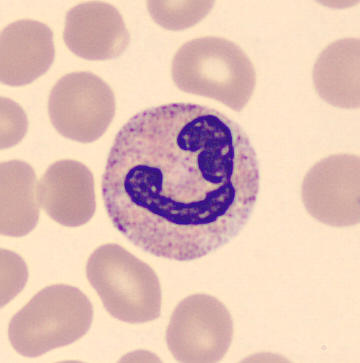

Q: Identify the cell.
A: A segmented neutrophil.